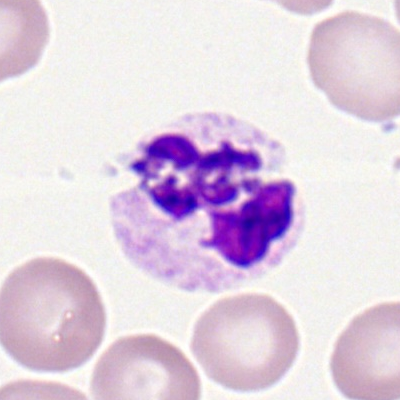 Q: What type of cell is this?
A: A polymorphonuclear neutrophil.